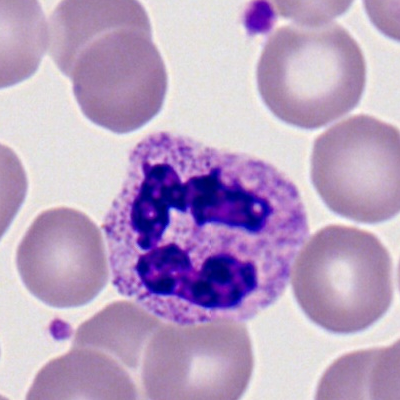

Morphological class = neutrophil (segmented).